Peripheral blood smear.
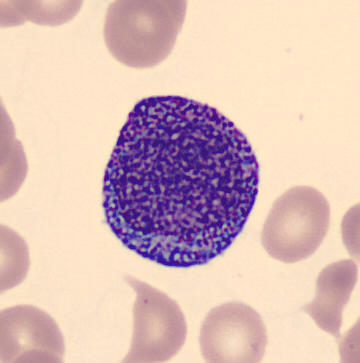 Cell = progranulocyte.